May-Grünwald-Giemsa/Pappenheim stain. Bone marrow smear. 250 by 250 pixels — 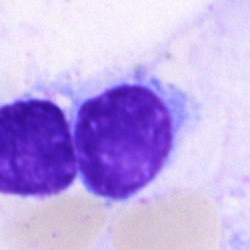 Cell at the center identified as a lymphocyte.